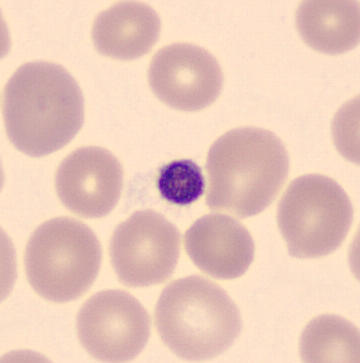

{"cell_type": "platelet (thrombocyte)"}